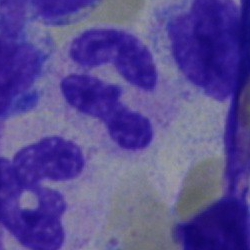

Classification — neutrophil (segmented).